Bone marrow smear: 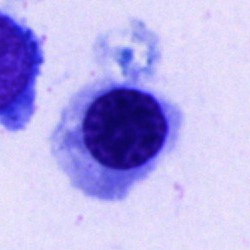 Specimen: bone marrow aspirate smear.
Classification: erythroblast.